250×250 px; bone marrow smear.
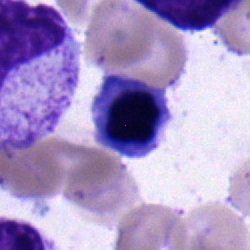

Classification = nucleated red blood cell.